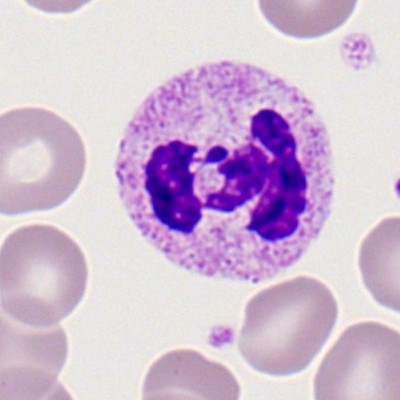 Specimen: peripheral blood smear.
Morphological class: segmented neutrophil.
Lineage: myeloid.